Bone marrow smear — 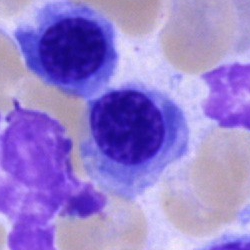

Q: What is the morphological classification of this cell?
A: Normoblast.